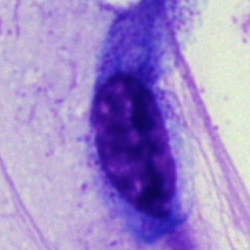The cell shown is an artefact.